40× objective, oil immersion. Image size 250×250. Bone marrow aspirate smear: 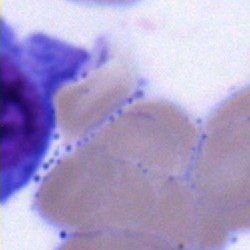 This is a blast cell.